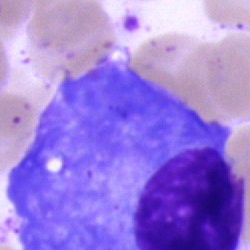
{"cell_type": "plasma cell", "lineage": "lymphoid"}